Bone marrow smear. 250×250: 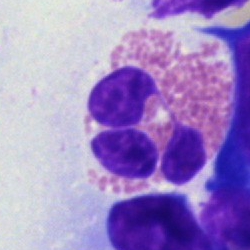
Classification = eosinophil.